Bone marrow aspirate smear
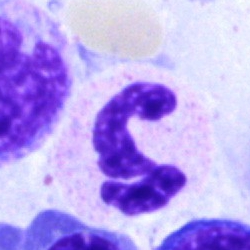 Q: What is shown here?
A: A polymorphonuclear neutrophil.